Bone marrow aspirate smear.
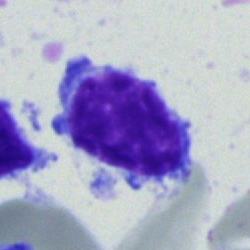
Showing a lymphocyte.